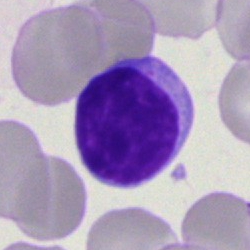Morphology consistent with a lymphocyte.